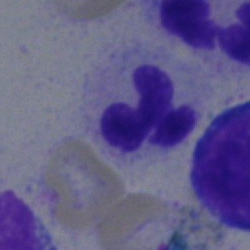 The cell shown is a polymorphonuclear neutrophil.